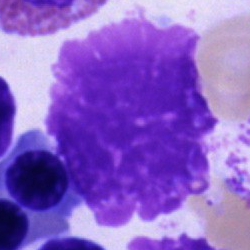
Classification = artefact.